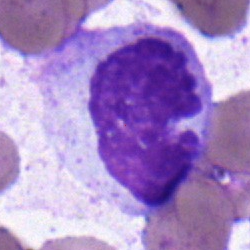

Cell = monocyte.